Bone marrow smear: 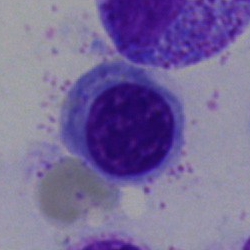
This is a normoblast.